Bone marrow aspirate smear:
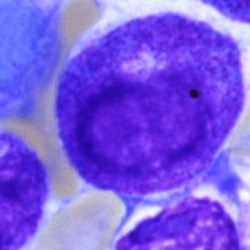
Promyelocyte.